Peripheral blood film · cropped around one cell — 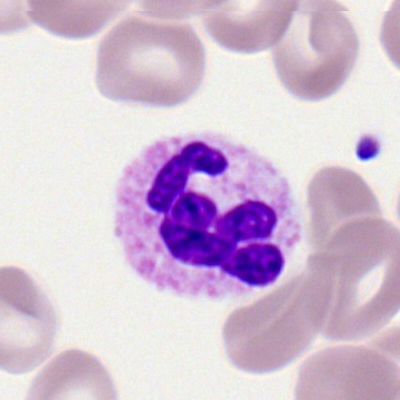

Polymorphonuclear neutrophil.